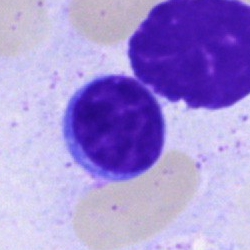 Bone marrow aspirate smear, cell at the center — lymphocyte.